Bone marrow aspirate smear — 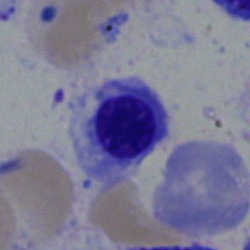This is a nucleated red cell.